Peripheral blood smear
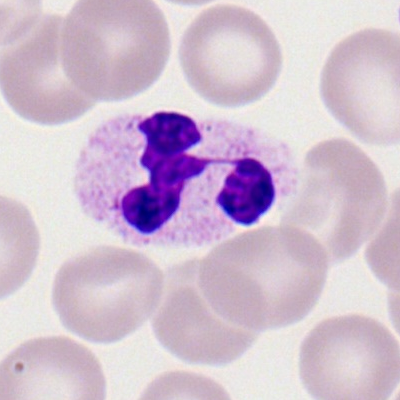

This is a polymorphonuclear neutrophil.